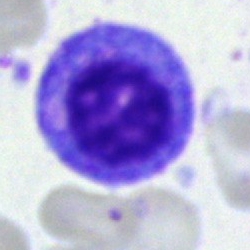

Bone marrow aspirate smear, cell at the center — progranulocyte.